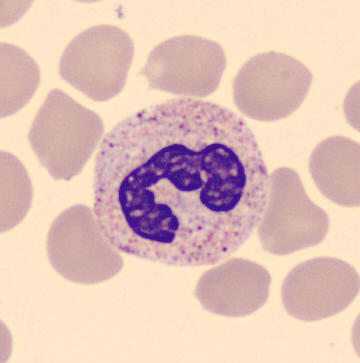

Specimen: peripheral blood film.
Cell: neutrophil (segmented).